Bone marrow smear: 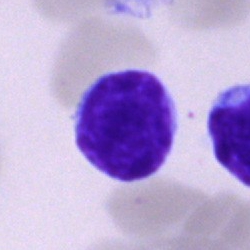Q: Identify the cell.
A: Lymphocyte.